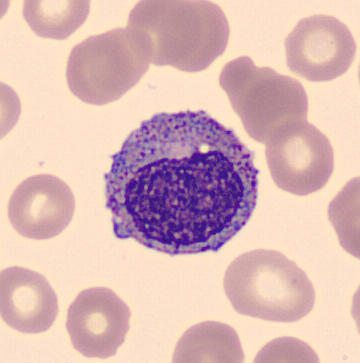

Morphological class — progranulocyte.
Preparation: Cropped around one cell. Imaged on a CellaVision DM96 analyser. Peripheral blood smear.